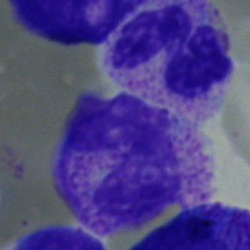Bone marrow smear showing a band-form neutrophil.